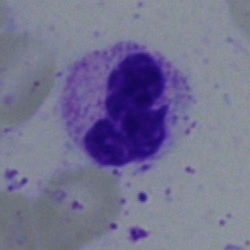
Morphological class = neutrophil (segmented).